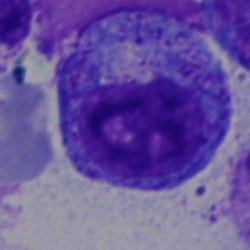 Morphology consistent with a progranulocyte.